Bone marrow aspirate smear
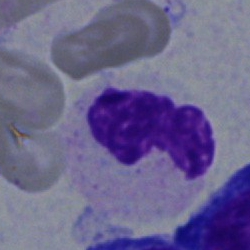Morphology consistent with a band neutrophil.